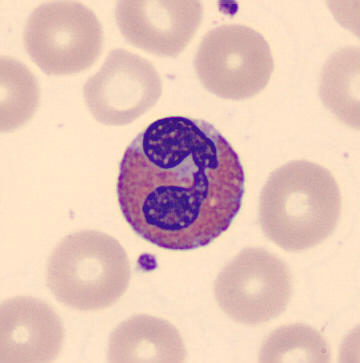

Peripheral blood film. Cell: eosinophilic granulocyte.